Bone marrow smear · brightfield, 40× oil-immersion objective: 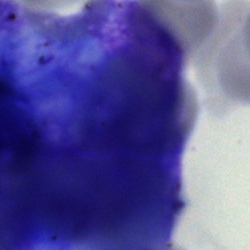Q: What is shown here?
A: Artefact.